MGG-stained; bone marrow aspirate smear: 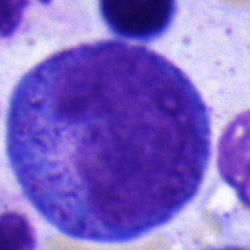A promyelocyte.